May-Grünwald-Giemsa stain. Bone marrow aspirate smear: 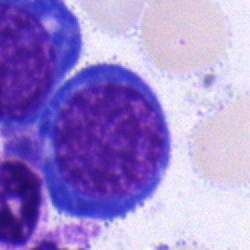 Specimen: bone marrow smear.
Classification: erythroblast.